Pappenheim-stained; bone marrow aspirate smear.
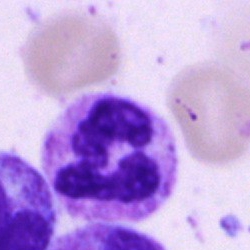 Impression → segmented neutrophil.